Cropped around one cell; bone marrow aspirate smear; May-Grünwald-Giemsa/Pappenheim stain — 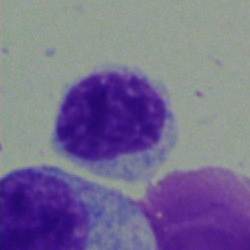

Q: What is the morphological classification of this cell?
A: This is a myelocyte.